250 by 250 pixels. 40× oil immersion. Bone marrow smear
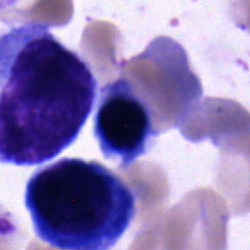
Showing a nucleated red cell.